Bone marrow smear · Pappenheim-stained: 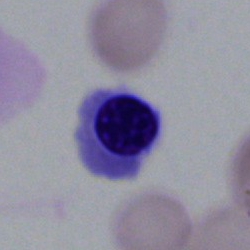 {"cell_type": "nucleated red cell", "lineage": "erythroid"}